Bone marrow smear:
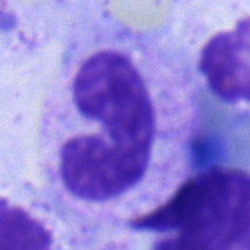
Q: What is shown here?
A: It is a band neutrophil.